Bone marrow smear; 40× oil immersion; May-Grünwald-Giemsa/Pappenheim stain: 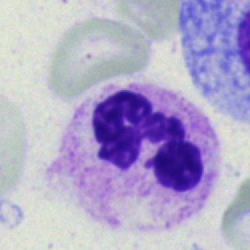

The classification is polymorphonuclear neutrophil.